May-Grünwald-Giemsa stain. Bone marrow smear:
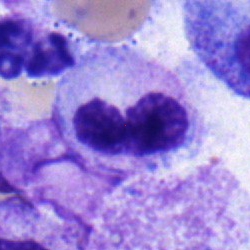 Cell: band neutrophil.